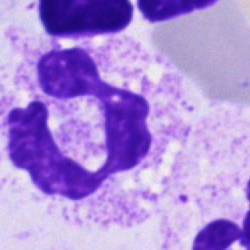

A polymorphonuclear neutrophil.